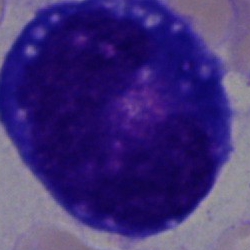{"cell_type": "blast cell"}